Bone marrow aspirate smear
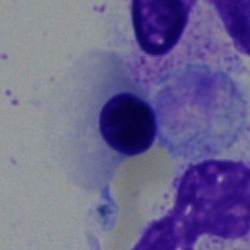 Impression — erythroblast.